Bone marrow smear: 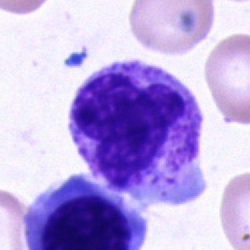 Showing a polymorphonuclear neutrophil.